Bone marrow aspirate smear
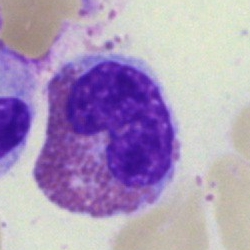

This is an eosinophilic granulocyte.